Peripheral blood film; field centered on one cell; 400 by 400 pixels — 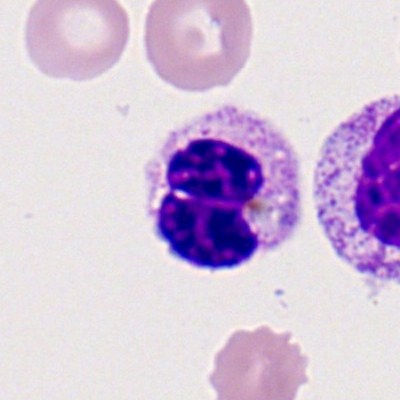
{"cell_type": "segmented neutrophil"}